Bone marrow smear; 40× oil immersion; cell of interest centered in the field
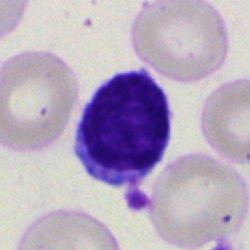 Cell at the center identified as a lymphocyte.